Peripheral blood smear.
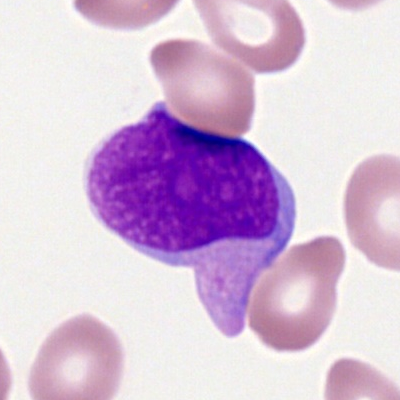 Cell: myeloid blast.